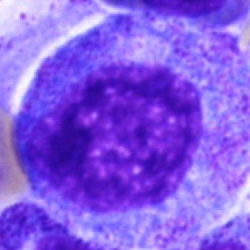 Specimen: bone marrow aspirate smear.
Morphological class: progranulocyte.
Lineage: myeloid.